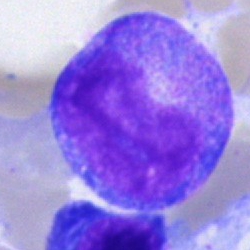Classification — promyelocyte.